Bone marrow aspirate smear · May-Grünwald-Giemsa stain · cell of interest centered in the field — 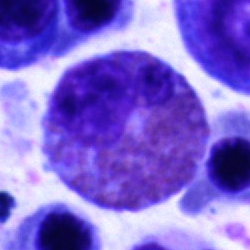 Showing an eosinophil.